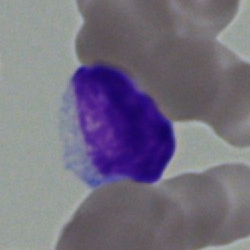 {"cell_type": "lymphocyte", "lineage": "lymphoid"}